Bone marrow smear
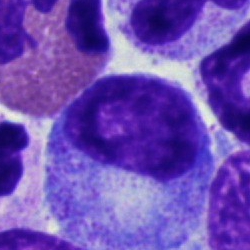Progranulocyte.